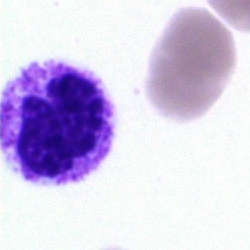

The classification is neutrophil (segmented).